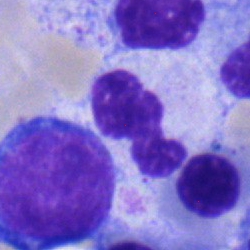
Morphological class: segmented neutrophil.